Bone marrow aspirate smear
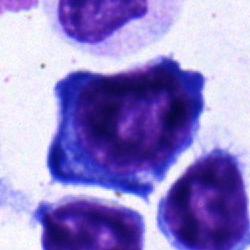
Showing a plasma cell.